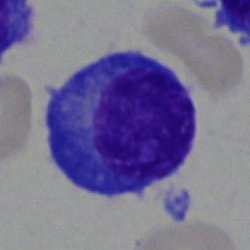

Plasmacyte.